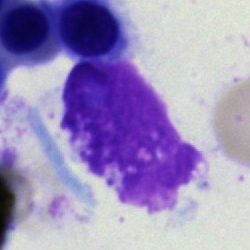 The cell is artifact.